Bone marrow smear; brightfield, 40× oil-immersion objective
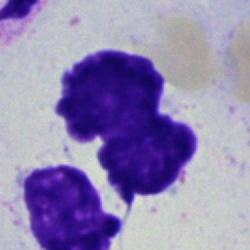The cell shown is an artefact.